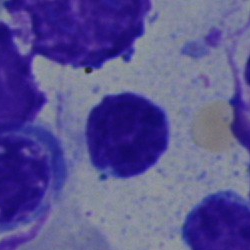

A lymphocyte.